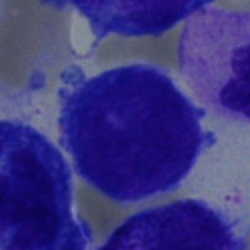 Cell type = blast.